250 by 250 pixels. Bone marrow smear. MGG-stained
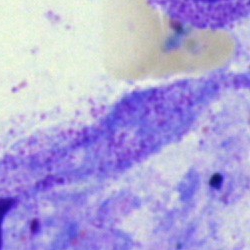Cell type = artifact.